Field centered on one cell. Bone marrow aspirate smear. May-Grünwald-Giemsa stain
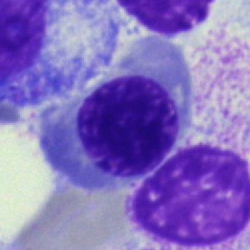 An erythroblast.